Bone marrow smear: 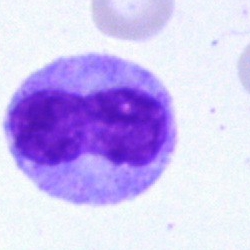 Specimen: bone marrow aspirate smear.
Cell: stab cell.
Lineage: myeloid.